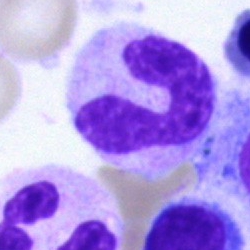 Impression — band neutrophil.